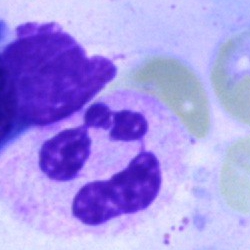 The morphological class is polymorphonuclear neutrophil.